Bone marrow smear.
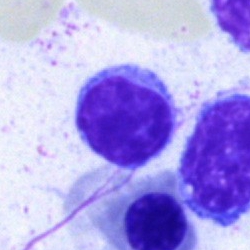
Morphology → lymphocyte.